May-Grünwald-Giemsa/Pappenheim stain; cropped around one cell; bone marrow aspirate smear — 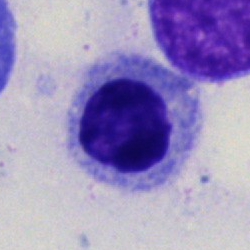
Morphology → nucleated red blood cell.